Bone marrow aspirate smear.
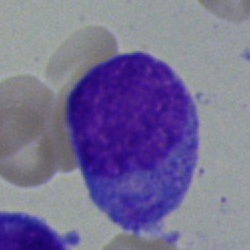
{"cell_type": "blast cell"}